Field centered on one cell · May-Grünwald-Giemsa stain · bone marrow smear: 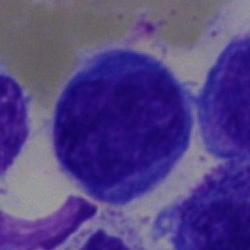Specimen: bone marrow aspirate smear.
Morphological class: blast cell.